Bone marrow smear
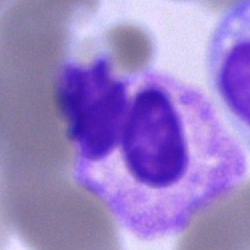

Showing a segmented neutrophil.